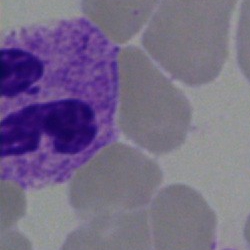

Classification = polymorphonuclear neutrophil.